Brightfield microscopy, 40× oil immersion. Bone marrow smear — 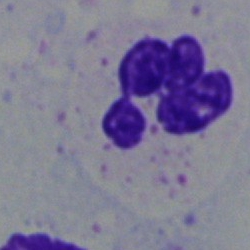
Showing a segmented neutrophil.